Bone marrow aspirate smear · cell of interest centered in the field: 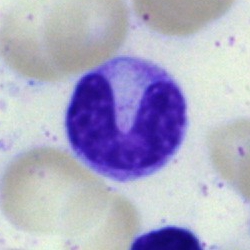

{"cell_type": "band-form neutrophil"}